Bone marrow aspirate smear.
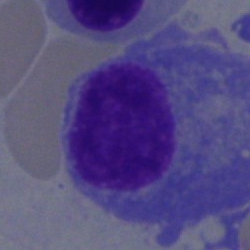 Morphology → plasmacyte.